Peripheral blood smear · field centered on one cell:
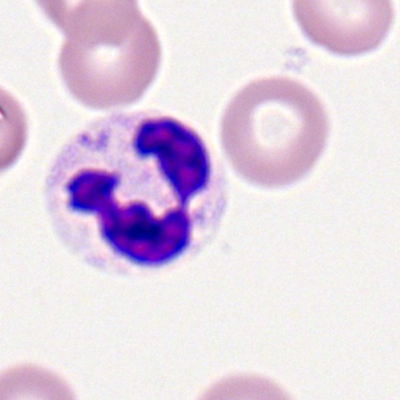

This is a neutrophil (segmented).